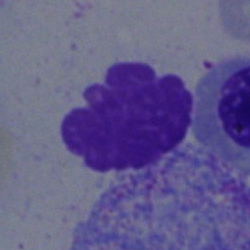
Specimen: bone marrow aspirate smear.
Morphological class: artifact.